Bone marrow aspirate smear:
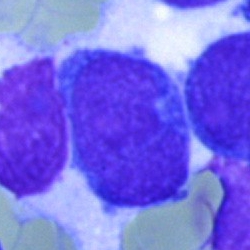
Q: Identify the cell.
A: Blast cell.